Bone marrow aspirate smear: 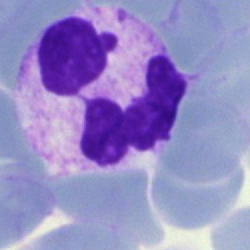
Cell — neutrophil (segmented).